Field centered on one cell · image size 400×400 · peripheral blood smear: 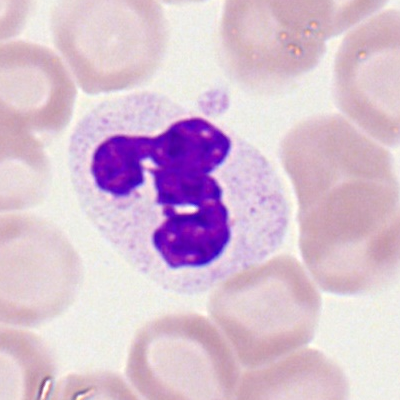
The cell is segmented neutrophil.